Bone marrow aspirate smear:
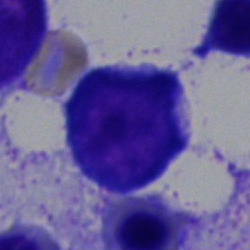

Q: What cell is this?
A: Lymphocyte.